Bone marrow smear. 250×250.
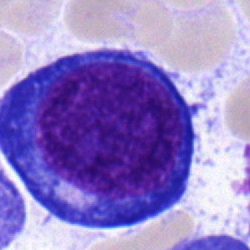

Q: What is the morphological classification of this cell?
A: Proerythroblast.